Bone marrow aspirate smear.
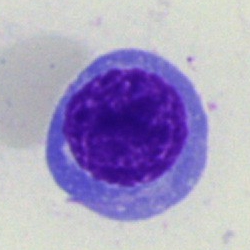Impression — nucleated red blood cell.